Bone marrow smear; cropped around one cell; 250×250.
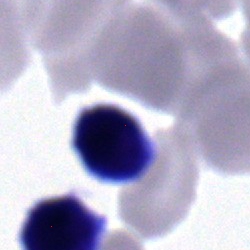
Cell at the center identified as a lymphocyte.